Bone marrow aspirate smear
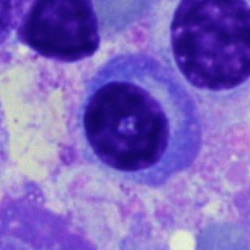

Cell — plasmacyte.